May-Grünwald-Giemsa/Pappenheim stain · bone marrow smear.
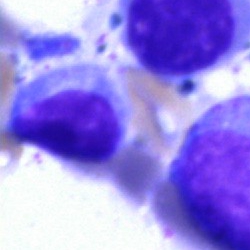 Q: What cell is this?
A: A lymphocyte.